Bone marrow smear — 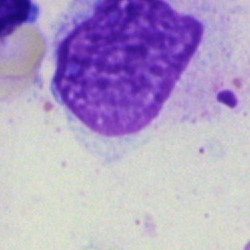Cell type: artifact.